Peripheral blood film · field centered on one cell · brightfield, 100× oil-immersion objective:
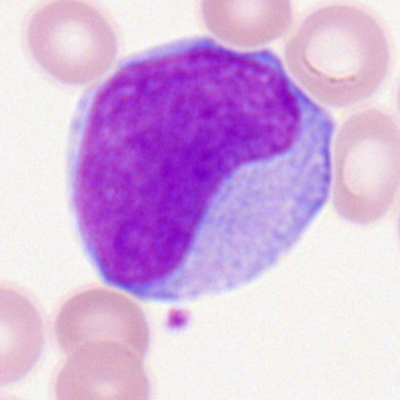 Q: What type of cell is this?
A: A myeloblast.